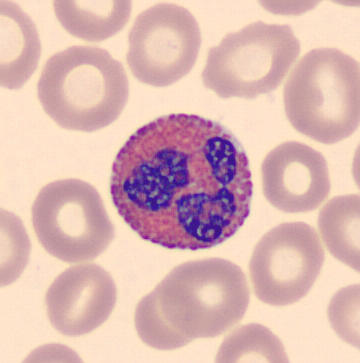 Showing an eosinophilic granulocyte.